Bone marrow aspirate smear.
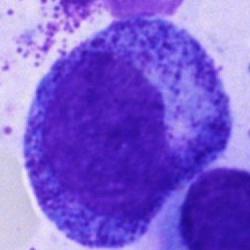 Impression — promyelocyte.